250×250 px · bone marrow smear.
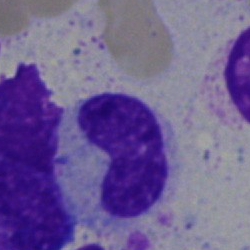Cell — band-form neutrophil.